Bone marrow aspirate smear:
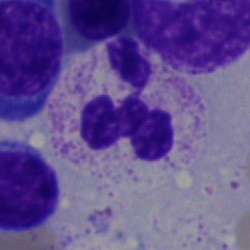Morphology → neutrophil (segmented).